Bone marrow aspirate smear.
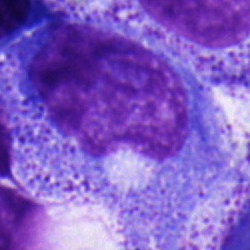

Showing a promyelocyte.